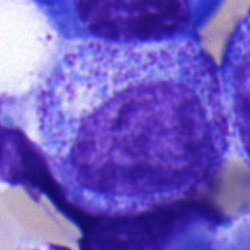 Progranulocyte.